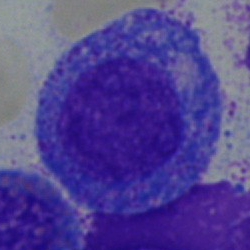A progranulocyte on a bone marrow smear.